Bone marrow smear
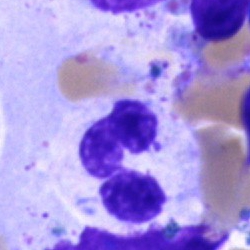
Cell: segmented neutrophil.